Peripheral blood film — 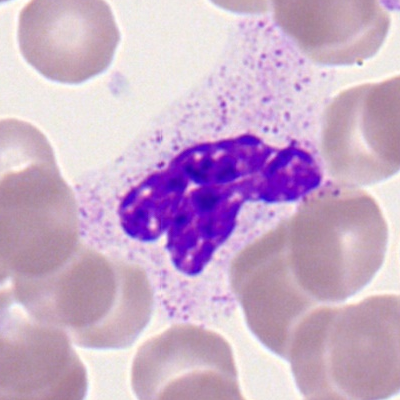Cell: polymorphonuclear neutrophil.